Bone marrow aspirate smear. Cropped around one cell — 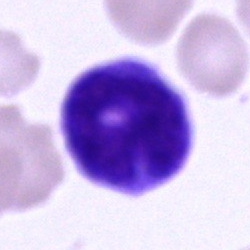Q: Identify the cell.
A: Unidentifiable cell.